40× oil immersion; bone marrow aspirate smear; single-cell crop:
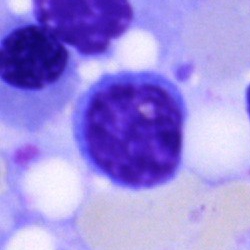Cell type: lymphocyte.